Brightfield microscopy, 40× oil immersion. Bone marrow aspirate smear. Field centered on one cell:
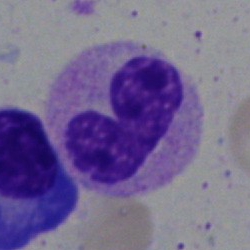

Classification = band-form neutrophil.